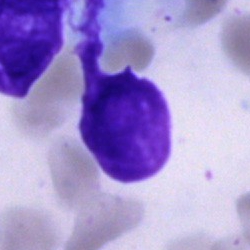 The morphological class is artefact.